Bone marrow smear; May-Grünwald-Giemsa/Pappenheim stain — 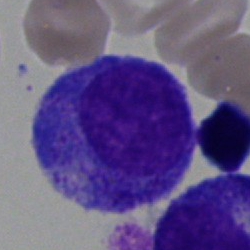 Specimen: bone marrow smear.
Cell: promyelocyte.
Lineage: myeloid.